Bone marrow aspirate smear · 250×250 px
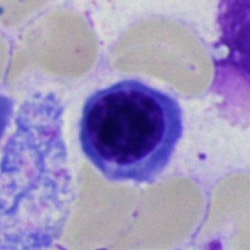Morphological class: nucleated red blood cell.